Bone marrow smear
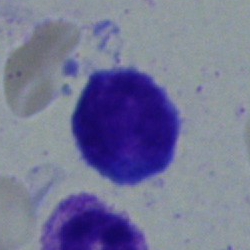
Q: What is the morphological classification of this cell?
A: It is a lymphocyte.